Brightfield microscopy, 40× oil immersion · May-Grünwald-Giemsa stain · bone marrow aspirate smear: 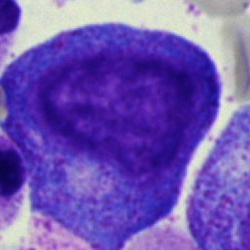

Cell at the center identified as a progranulocyte.